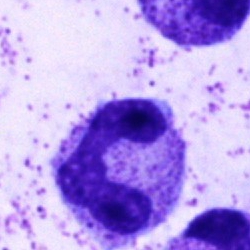

Impression — neutrophil (segmented).